Bone marrow aspirate smear — 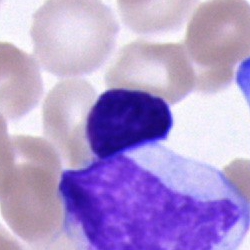Q: What is shown here?
A: This is an artifact.